Bone marrow aspirate smear. 40× objective, oil immersion
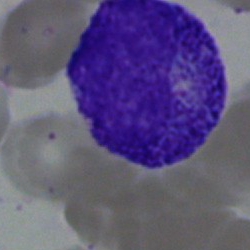 Classification: myelocyte.